40× oil immersion · bone marrow aspirate smear · 250×250.
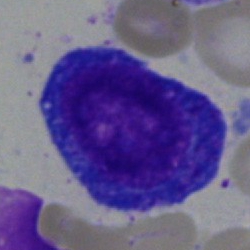

Morphology — promyelocyte.